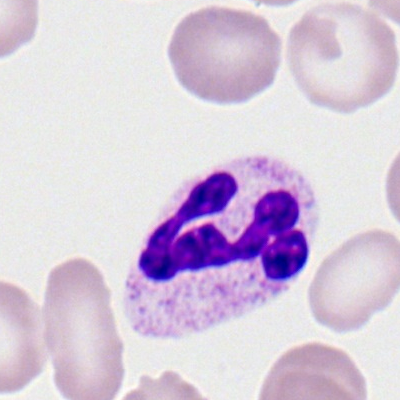

The classification is segmented neutrophil.